Peripheral blood smear:
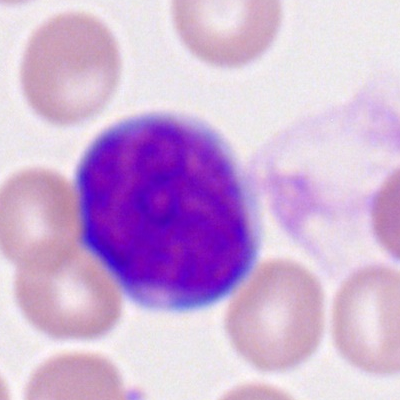
Impression → myeloblast.